Single-cell crop · bone marrow aspirate smear — 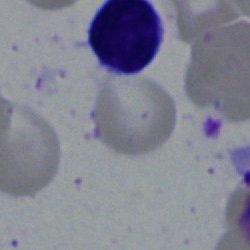 Specimen: bone marrow smear.
Cell: lymphocyte.